Bone marrow smear. Image size 250×250:
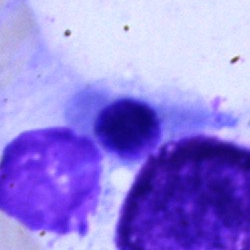
This is a nucleated red blood cell.